Bone marrow aspirate smear: 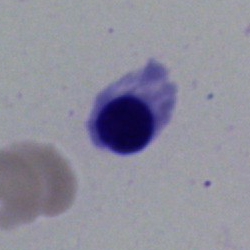The cell shown is a normoblast.